Bone marrow smear · Pappenheim-stained — 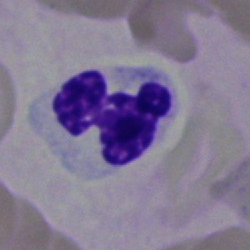
Cell at the center identified as a segmented neutrophil.